Bone marrow smear
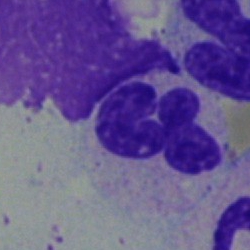Q: What is shown here?
A: This is a polymorphonuclear neutrophil.